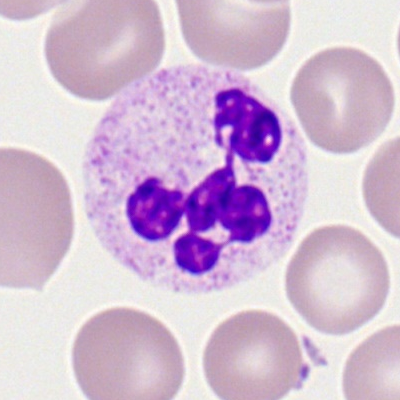 Peripheral blood film, cell at the center — segmented neutrophil.